Bone marrow aspirate smear. Cell of interest centered in the field
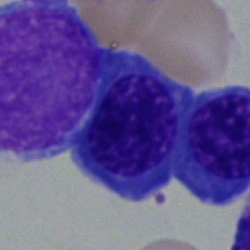

Cell = erythroblast.